Bone marrow smear.
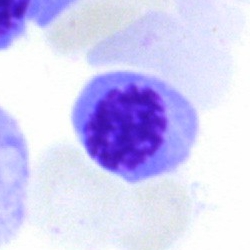The cell is erythroblast.